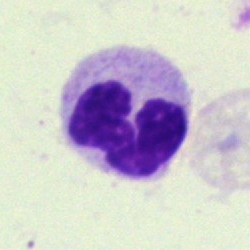
Cell type — segmented neutrophil.